Peripheral blood smear · cropped around one cell · image size 400×400: 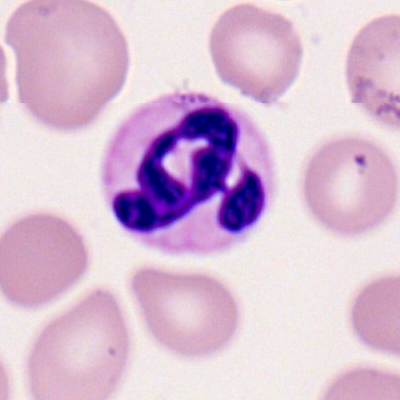

The morphological class is neutrophil (segmented).